Pappenheim-stained. Image size 250×250. Bone marrow aspirate smear
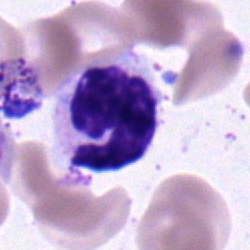

Q: Which cell type is shown here?
A: This is a lymphocyte.